Bone marrow smear: 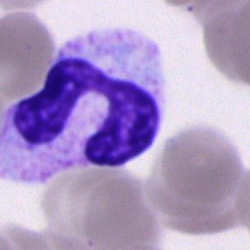This is a segmented neutrophil.